Bone marrow aspirate smear
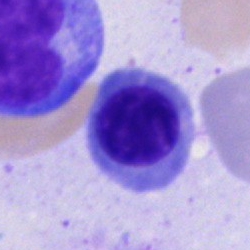 {"cell_type": "nucleated red blood cell", "lineage": "erythroid"}